Bone marrow aspirate smear:
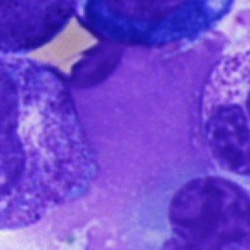 Impression → artifact.